Bone marrow smear. 250×250: 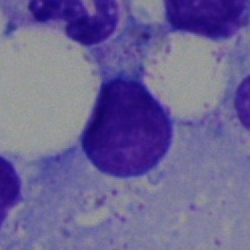

Q: What is the morphological classification of this cell?
A: A lymphocyte.